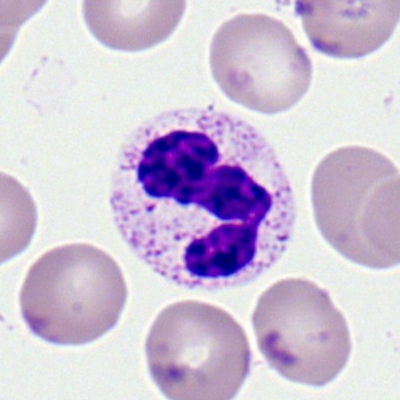
A polymorphonuclear neutrophil.